Romanowsky-stained. Peripheral blood film — 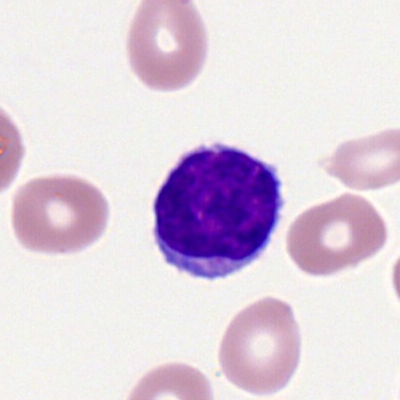Morphological class: typical lymphocyte.